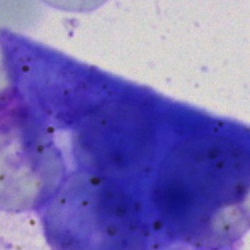 Bone marrow aspirate smear, cell at the center — artifact.